Bone marrow aspirate smear:
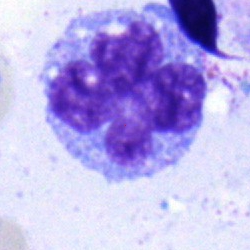

Cell at the center identified as a monocyte.